Bone marrow aspirate smear. May-Grünwald-Giemsa/Pappenheim stain:
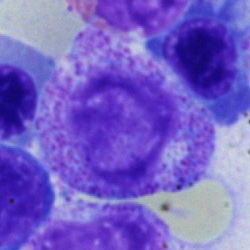
Cell type = myelocyte.